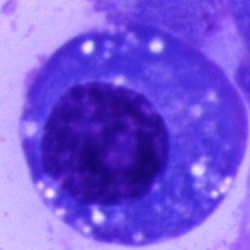

Classification = plasma cell.